Bone marrow aspirate smear
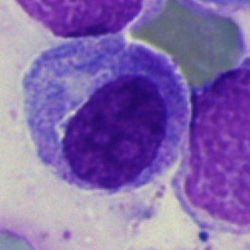

{"cell_type": "progranulocyte", "lineage": "myeloid"}